Bone marrow aspirate smear. 40× oil immersion. Image size 250×250.
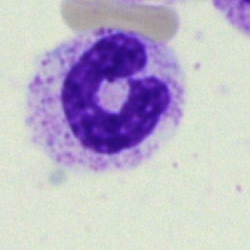
This is a stab cell.